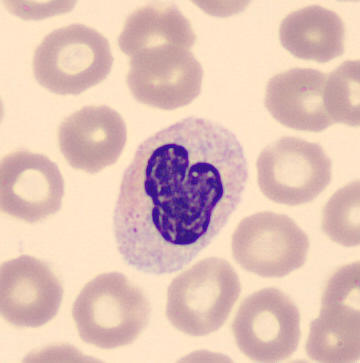

Image: Peripheral blood film. Q: Identify the cell.
A: It is a neutrophil (band).